400 by 400 pixels; peripheral blood film:
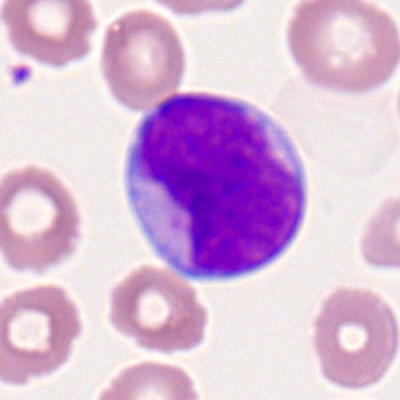Q: What is shown here?
A: It is a myeloblast.